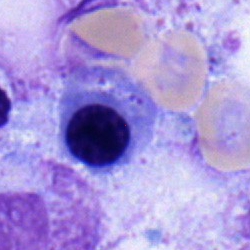Impression — normoblast.